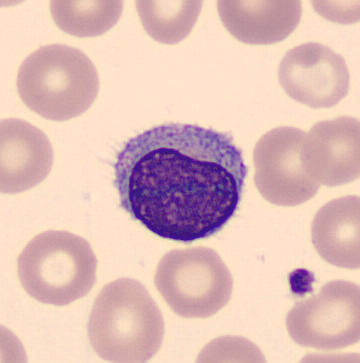Imaged on a CellaVision DM96 analyser · cropped around one cell · peripheral blood smear.

The cell shown is a lymphocyte.